Bone marrow aspirate smear
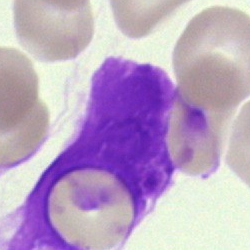

Impression → artefact.